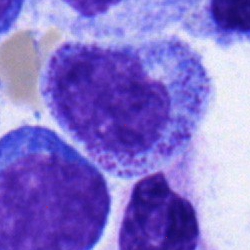 Q: What cell is this?
A: A metamyelocyte.